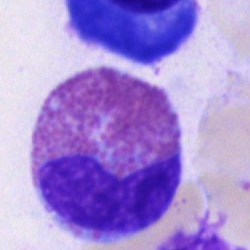
Q: What cell is this?
A: This is an eosinophil.